Bone marrow smear.
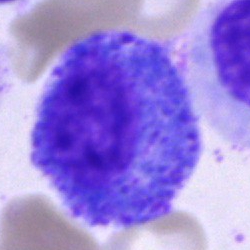Classification = progranulocyte.